Bone marrow aspirate smear: 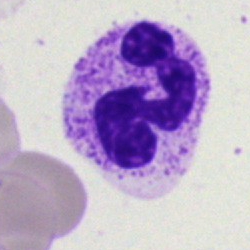

This is a polymorphonuclear neutrophil.